Bone marrow smear
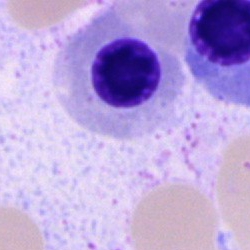
Specimen: bone marrow aspirate smear.
Classification: nucleated red blood cell.